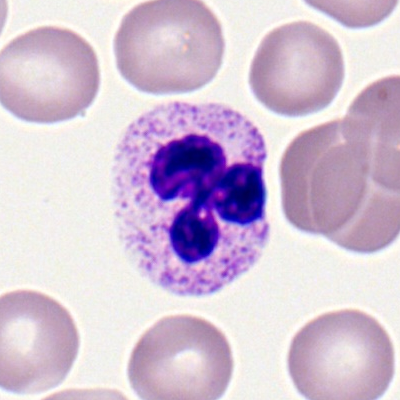Showing a segmented neutrophil.